Bone marrow smear · cell of interest centered in the field.
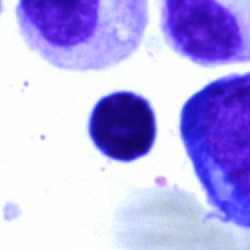 Cell = artefact.